Single-cell crop · bone marrow aspirate smear.
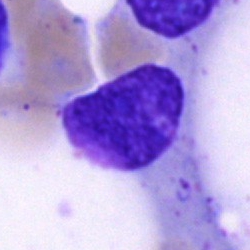

Morphology → artefact.